Bone marrow aspirate smear; 250×250 px; MGG-stained
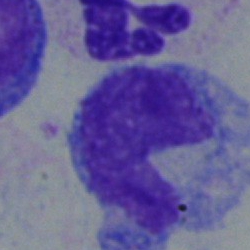Classification = monocyte.